Peripheral blood smear.
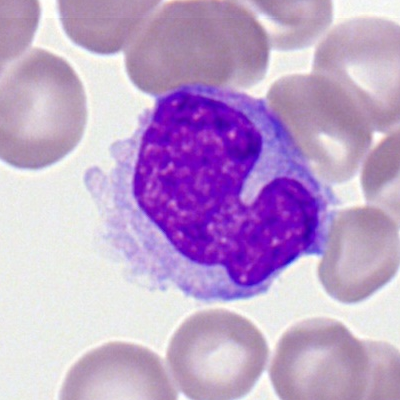 Morphology — monocyte.